Peripheral blood smear.
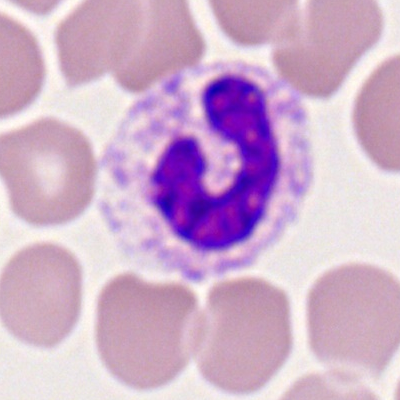Specimen: peripheral blood film.
Cell: band neutrophil.
Lineage: myeloid.